Brightfield, 40× oil-immersion objective. Single-cell crop. Bone marrow aspirate smear.
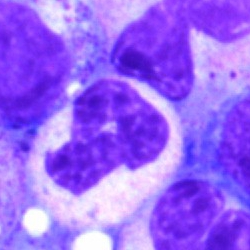
Showing a polymorphonuclear neutrophil.